Bone marrow aspirate smear
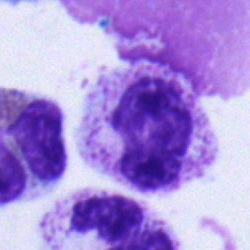Q: What is shown here?
A: Metamyelocyte.